May-Grünwald-Giemsa/Pappenheim stain. 40× oil immersion. Bone marrow smear
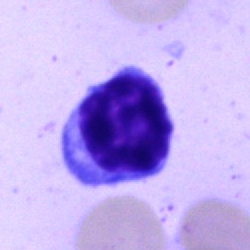 {"cell_type": "lymphocyte"}